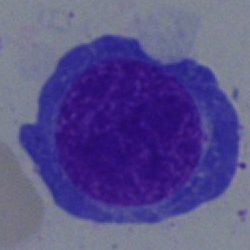This is an erythroblast.